Bone marrow smear:
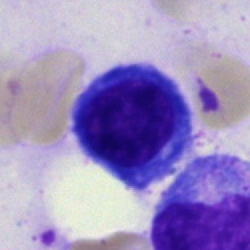

The classification is normoblast.